Bone marrow smear.
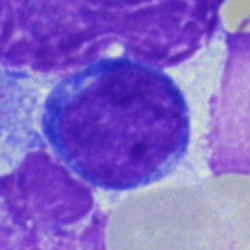Specimen: bone marrow smear.
Cell: normoblast.
Lineage: erythroid.